Brightfield, 40× oil-immersion objective. Bone marrow smear: 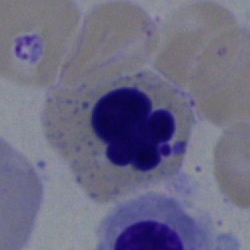 Q: What is shown here?
A: It is a nucleated red blood cell.